Image size 250×250. Bone marrow smear. Field centered on one cell
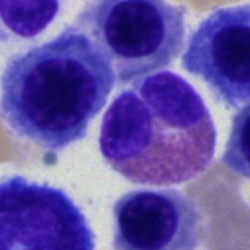
An eosinophilic granulocyte.